Bone marrow smear
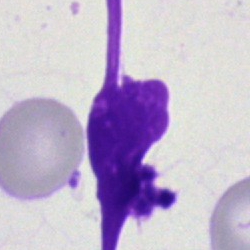

{"cell_type": "artefact"}